Bone marrow aspirate smear · single-cell crop · 250 by 250 pixels: 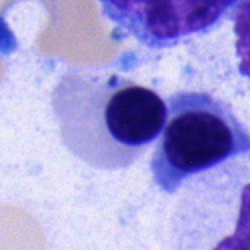

Showing a nucleated red cell.